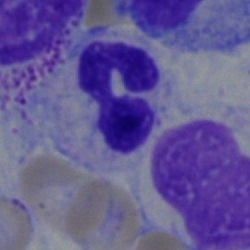 Q: What cell is this?
A: It is a neutrophil (segmented).